Bone marrow smear; single-cell crop; 40× oil immersion
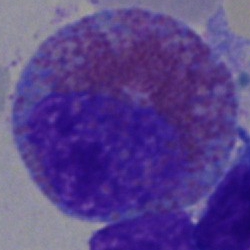 The cell type is eosinophilic granulocyte.